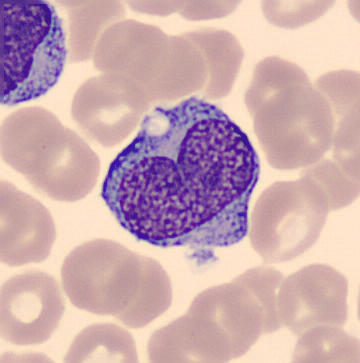Acquisition: Peripheral blood film.

Morphology → monocyte.